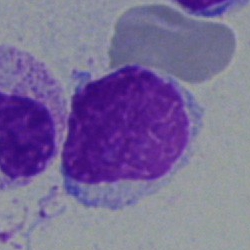 The classification is lymphocyte.